Pappenheim-stained; bone marrow smear — 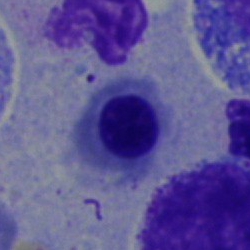Specimen: bone marrow smear.
Cell: erythroblast.
Lineage: erythroid.